Bone marrow aspirate smear: 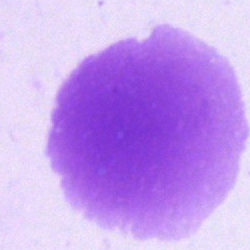
Morphological class — artefact.